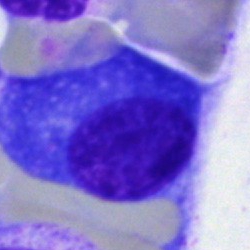

Classification = plasma cell.